Brightfield microscopy, 40× oil immersion · bone marrow smear.
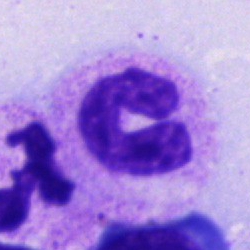 Q: Which cell type is shown here?
A: It is a band-form neutrophil.